Cell of interest centered in the field; bone marrow aspirate smear; 40× objective, oil immersion.
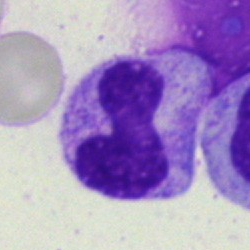

Morphology — stab cell.